Bone marrow smear: 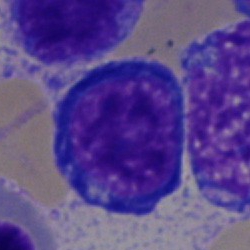

Q: What is shown here?
A: A proerythroblast.